Bone marrow aspirate smear
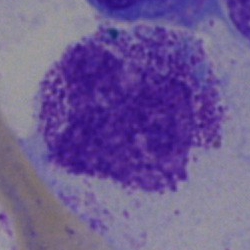

Morphology → artefact.